Bone marrow smear.
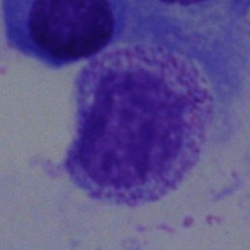
Specimen: bone marrow aspirate smear.
Classification: myelocyte.
Lineage: myeloid.